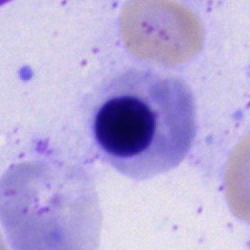

Erythroblast.